Bone marrow aspirate smear; field centered on one cell:
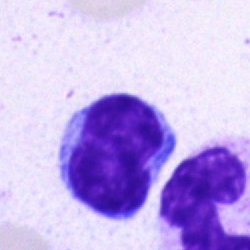Q: What is shown here?
A: It is a lymphocyte.